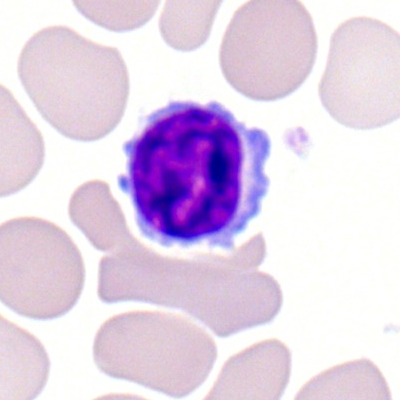Cell: lymphocyte.